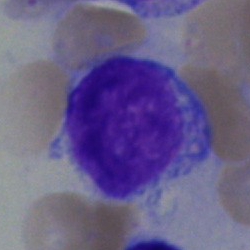
Morphology consistent with a blast.